Bone marrow smear
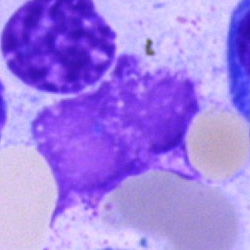
Showing an artefact.